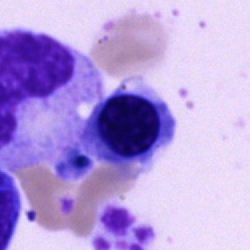 The cell type is normoblast.